Brightfield microscopy, 40× oil immersion. 250 by 250 pixels. Bone marrow aspirate smear.
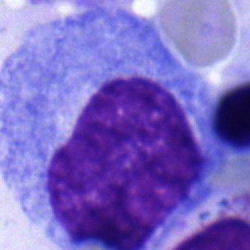
Showing a progranulocyte.